Bone marrow smear; brightfield microscopy, 40× oil immersion:
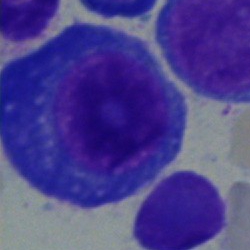Cell at the center identified as a plasmacyte.